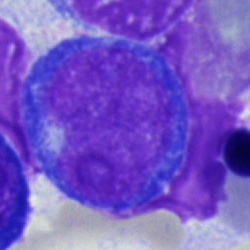
Cell type: proerythroblast.